Bone marrow aspirate smear:
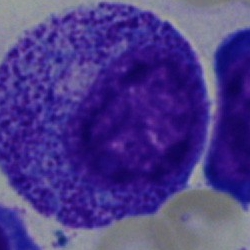

Specimen: bone marrow aspirate smear.
Cell: progranulocyte.
Lineage: myeloid.